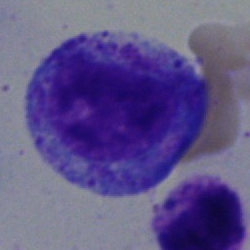Showing a promyelocyte.